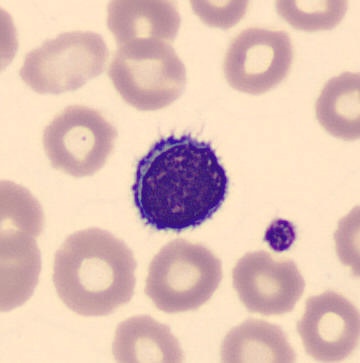 A lymphocyte.